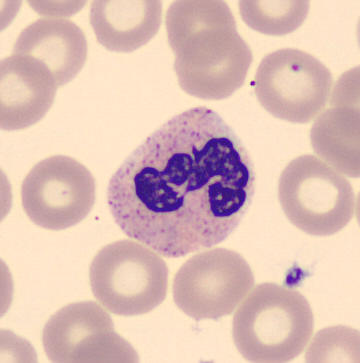
A polymorphonuclear neutrophil.